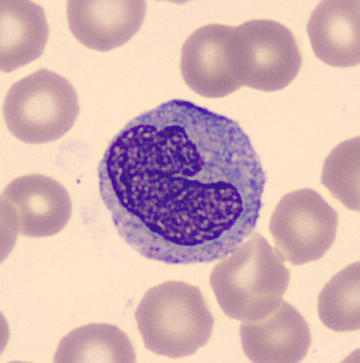 The classification is monocyte.

Peripheral blood film.